Bone marrow smear:
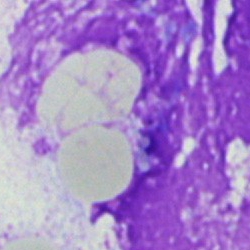Cell = artifact.